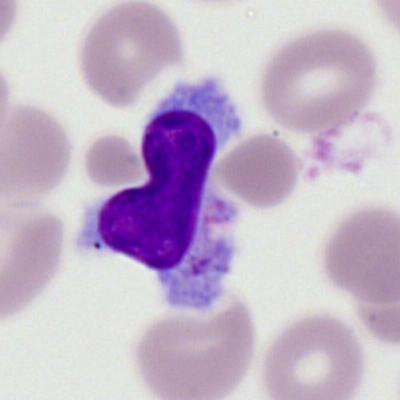 Single-cell crop from a peripheral blood smear: lymphocyte.